40× objective, oil immersion; bone marrow aspirate smear:
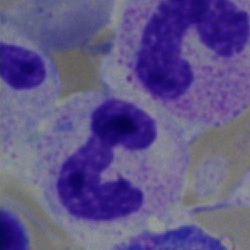 Q: What is shown here?
A: It is a segmented neutrophil.